Bone marrow aspirate smear. Single-cell crop:
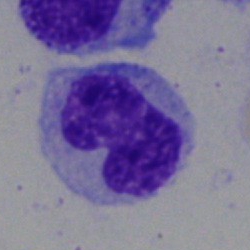
Classification — band neutrophil.